Bone marrow smear · cropped around one cell:
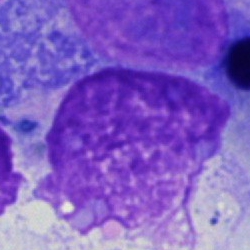 Morphology consistent with an artifact.